Bone marrow smear: 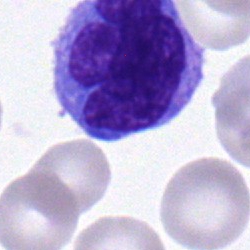

Specimen: bone marrow aspirate smear.
Cell type: monocyte.
Lineage: myeloid.